May-Grünwald-Giemsa/Pappenheim stain; bone marrow smear:
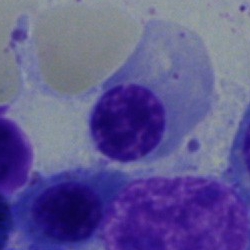
The classification is nucleated red blood cell.